Bone marrow aspirate smear
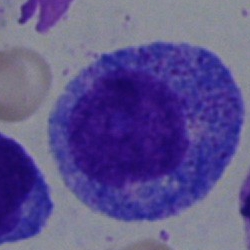Morphological class — promyelocyte.